Bone marrow smear: 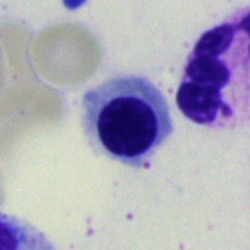 Classification: erythroblast.